Bone marrow aspirate smear
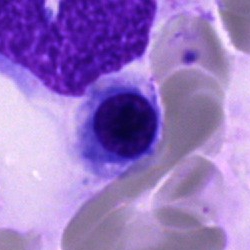This is a nucleated red cell.